Bone marrow smear · MGG-stained
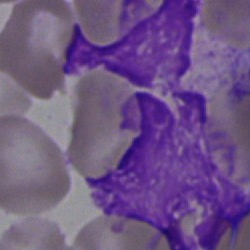Specimen: bone marrow smear.
Cell: artefact.